Single-cell crop; MGG-stained; bone marrow aspirate smear.
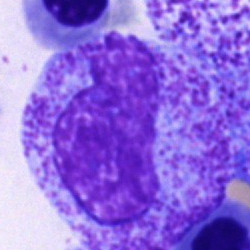Cell at the center identified as a progranulocyte.